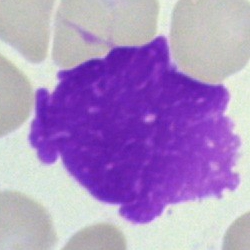Q: What is shown here?
A: Artefact.